Bone marrow smear
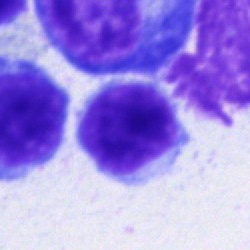 Specimen: bone marrow smear.
Cell type: lymphocyte.
Lineage: lymphoid.